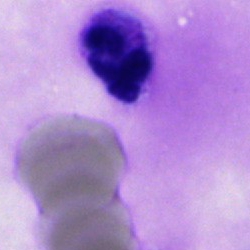 A neutrophil (segmented) on a bone marrow smear.